Cropped around one cell. Bone marrow smear — 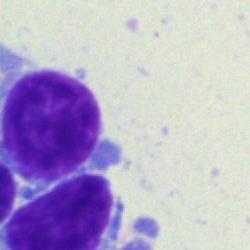 Classification — unidentifiable cell.